Bone marrow smear · cropped around one cell: 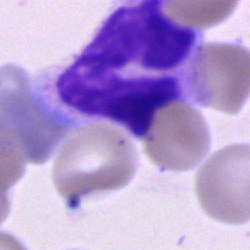 Specimen: bone marrow smear.
Morphological class: band neutrophil.
Lineage: myeloid.